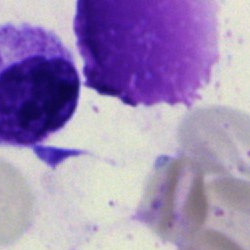Showing an artifact.